Peripheral blood smear · cell of interest centered in the field
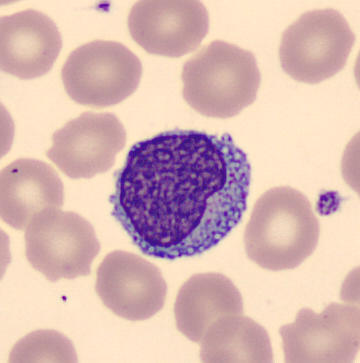

Cell type: monocyte.